Bone marrow aspirate smear:
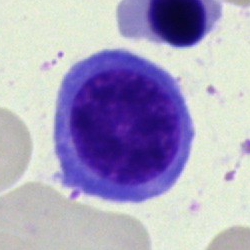

Nucleated red blood cell.